Bone marrow smear; brightfield, 40× oil-immersion objective; 250 by 250 pixels: 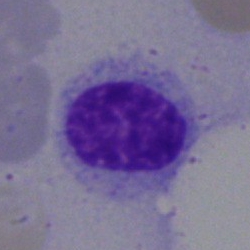
Cell at the center identified as a lymphocyte.